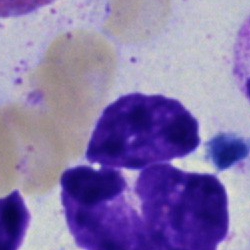 This is an artifact.